Romanowsky-stained. Peripheral blood film. Cropped around one cell
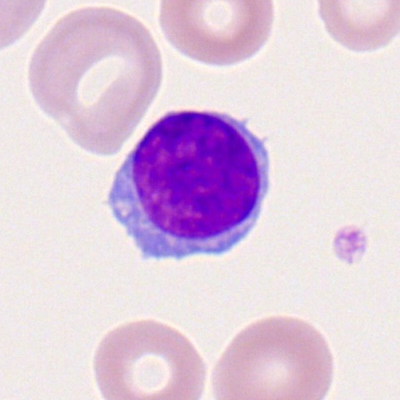
Q: Identify the cell.
A: This is a lymphocyte.